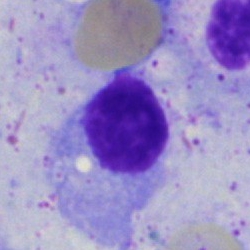

Single-cell crop from a bone marrow smear: plasma cell.